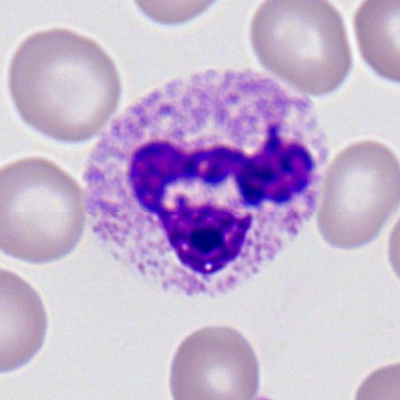

Morphological class: neutrophil (segmented).